Bone marrow smear:
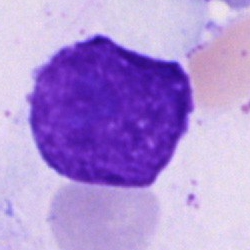
Impression — artifact.